Bone marrow smear — 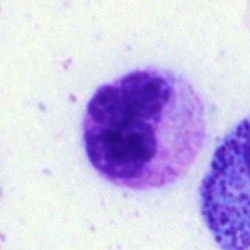
Morphology → basophil.